Image size 250×250; bone marrow smear; single-cell crop:
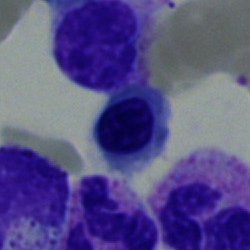 Classification — erythroblast.